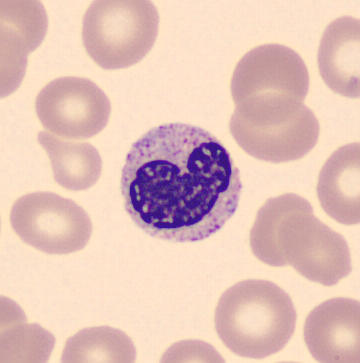

This is a band-form neutrophil.
Acquisition: 360×363 · MGG stain · peripheral blood smear.